Bone marrow smear: 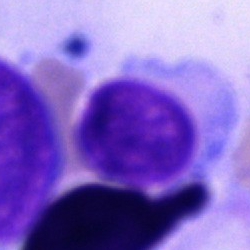
Classification: unidentifiable cell.